Brightfield microscopy, 40× oil immersion. Bone marrow smear. 250×250 — 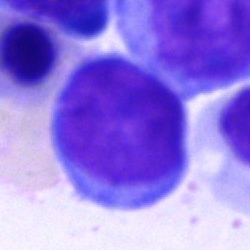

The cell shown is a blast.